400×400 px · peripheral blood smear.
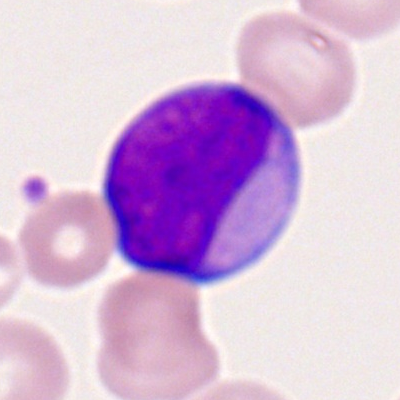
Myeloid blast.